Image size 250×250; bone marrow smear
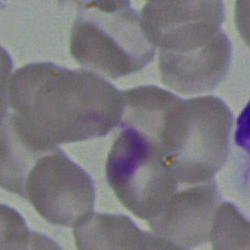
An artifact.